Bone marrow smear; cropped around one cell; MGG-stained
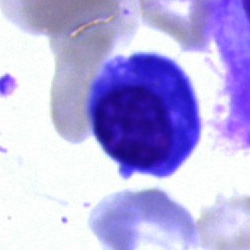 Classification — nucleated red cell.